250×250. Brightfield, 40× oil-immersion objective. Bone marrow smear:
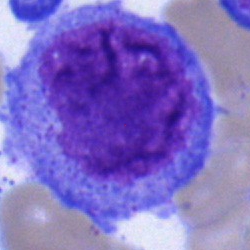 The classification is blast cell.